Peripheral blood smear — 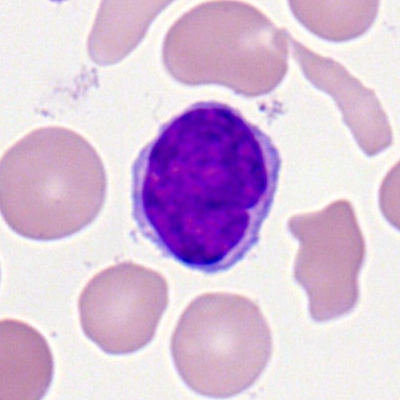

Q: What type of cell is this?
A: This is a typical lymphocyte.